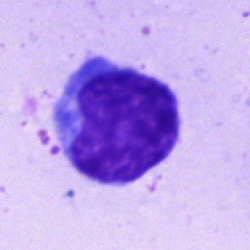Bone marrow smear showing a lymphocyte.